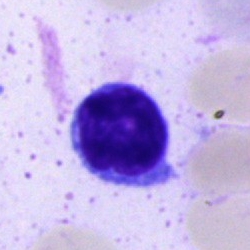 Morphology consistent with a lymphocyte.